MGG-stained; cropped around one cell; bone marrow aspirate smear:
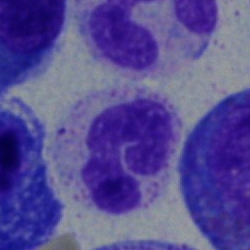

{"cell_type": "polymorphonuclear neutrophil"}